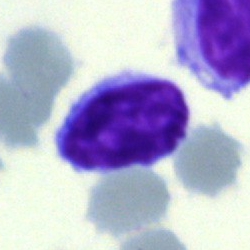A lymphocyte.